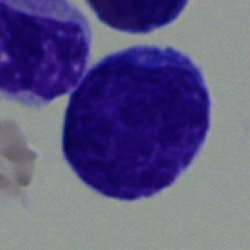The cell type is blast cell.